Bone marrow aspirate smear: 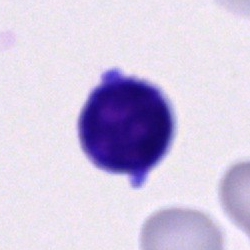Q: What is the morphological classification of this cell?
A: It is a blast.